Bone marrow aspirate smear.
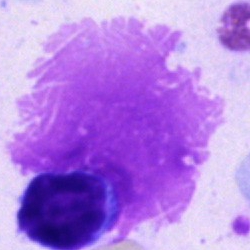

Morphological class: artefact.